Field centered on one cell. 250×250. Bone marrow aspirate smear: 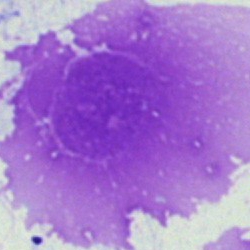

The cell is artefact.